Bone marrow smear; image size 250×250 — 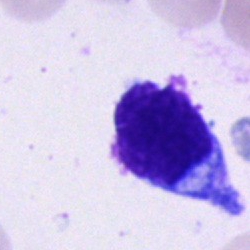Specimen: bone marrow smear.
Cell: lymphocyte.
Lineage: lymphoid.